Bone marrow aspirate smear. 40× oil immersion.
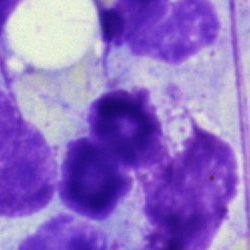 Showing an artefact.